Bone marrow smear:
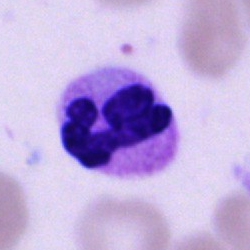Neutrophil (segmented).